Image size 250×250; bone marrow smear
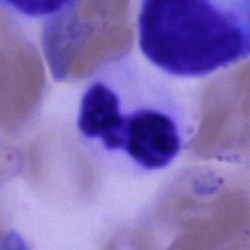Specimen: bone marrow aspirate smear.
Cell: segmented neutrophil.
Lineage: myeloid.